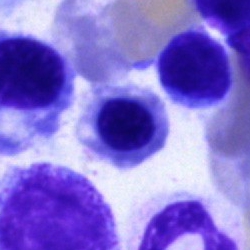
Q: What is shown here?
A: Nucleated red blood cell.